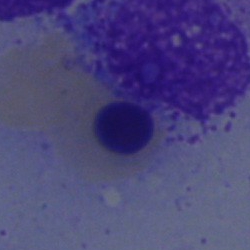 This is a normoblast.